Bone marrow smear:
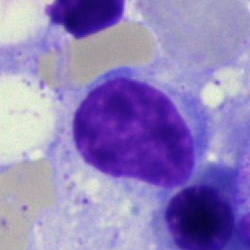 Cell at the center identified as a lymphocyte.